Single-cell crop; bone marrow aspirate smear
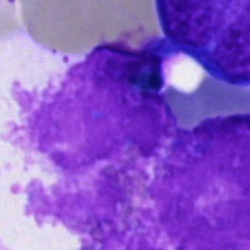 Showing an artefact.